Pappenheim-stained. Bone marrow aspirate smear: 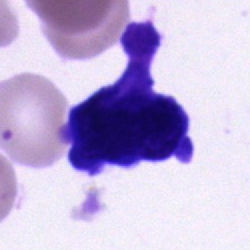
Unidentifiable cell.